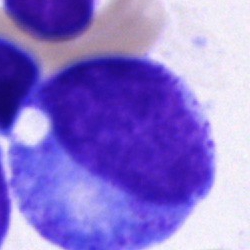 The classification is progranulocyte.